May-Grünwald-Giemsa/Pappenheim stain · bone marrow aspirate smear.
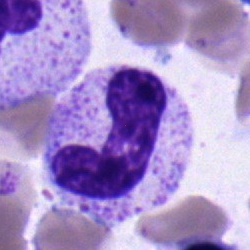 Showing a neutrophil (band).